250×250 px; bone marrow smear; single-cell crop.
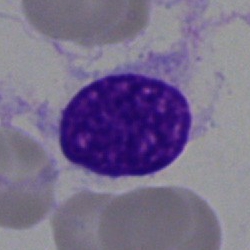
Q: What is shown here?
A: An artifact.